Bone marrow smear · 40× objective, oil immersion — 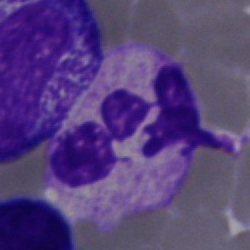Specimen: bone marrow smear.
Cell type: neutrophil (segmented).
Lineage: myeloid.